Bone marrow smear
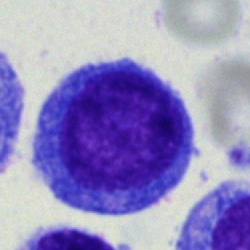

Cell type = blast cell.